Bone marrow smear.
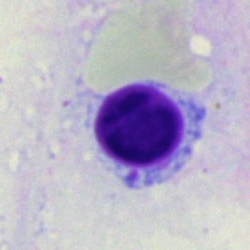
Morphology → lymphocyte.